Bone marrow smear.
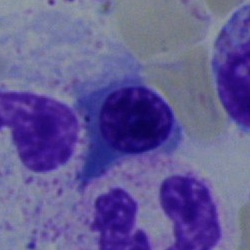 Classification — segmented neutrophil.